40× oil immersion · bone marrow smear — 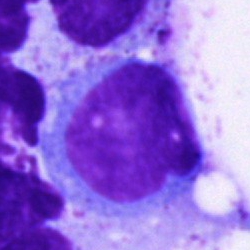 Q: Which cell type is shown here?
A: It is a blast cell.